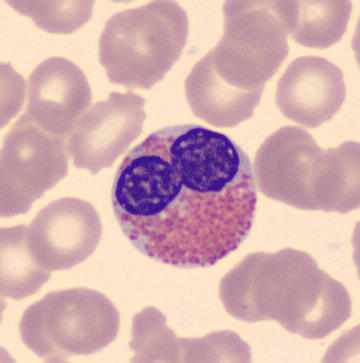
Image: Peripheral blood film; automated cell imaging (CellaVision DM96).
{"cell_type": "eosinophilic granulocyte", "lineage": "myeloid"}